Bone marrow aspirate smear — 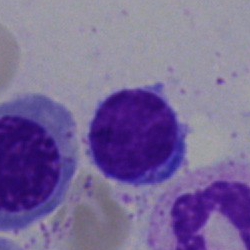Morphology — lymphocyte.